Bone marrow smear: 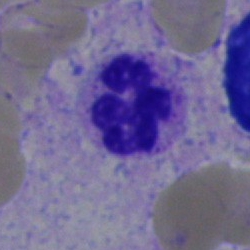

Q: What is the morphological classification of this cell?
A: A segmented neutrophil.